100× oil immersion; peripheral blood smear; image size 400×400.
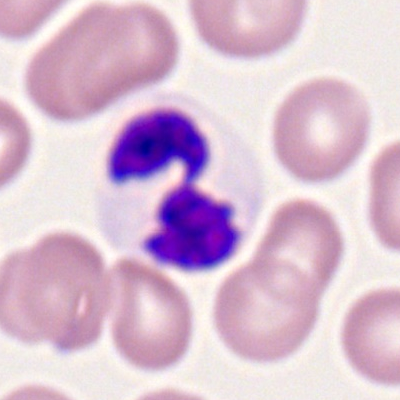
The cell is segmented neutrophil.